Bone marrow aspirate smear
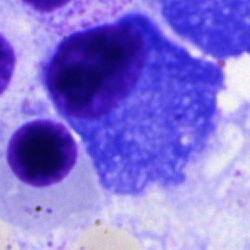 Q: Identify the cell.
A: This is a plasma cell.